MGG-stained · field centered on one cell · bone marrow smear: 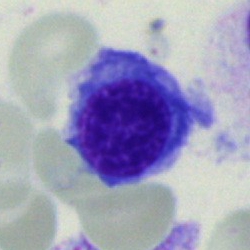This is an erythroblast.